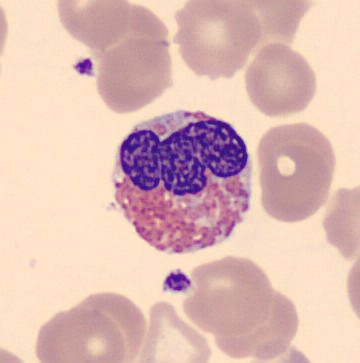The morphological class is eosinophilic granulocyte.